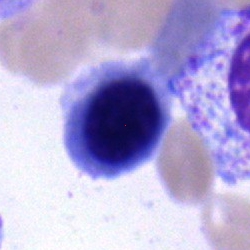 Impression — nucleated red blood cell.